Bone marrow aspirate smear.
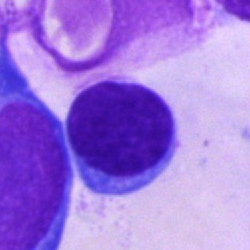

Cell type — lymphocyte.